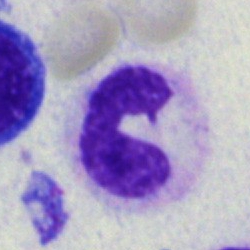Morphological class = stab cell.